Bone marrow smear; field centered on one cell; brightfield microscopy, 40× oil immersion — 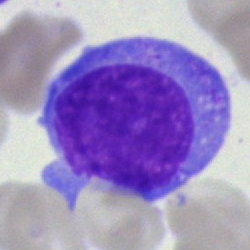Specimen: bone marrow smear.
Classification: blast.